Bone marrow aspirate smear.
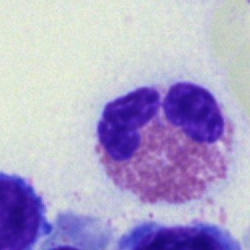

Morphology consistent with an eosinophilic granulocyte.